Bone marrow smear.
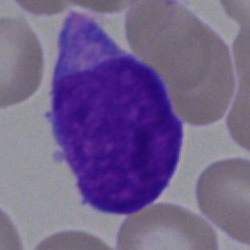
A blast cell.